Bone marrow smear.
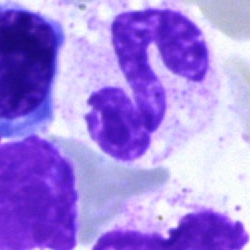 Classification = neutrophil (segmented).